Cell of interest centered in the field; bone marrow aspirate smear; brightfield microscopy, 40× oil immersion: 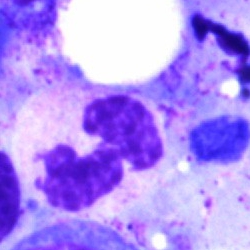Cell at the center identified as a segmented neutrophil.